Bone marrow smear; field centered on one cell; 250×250 px.
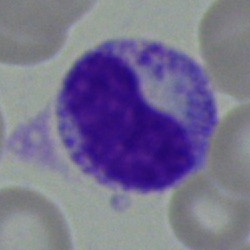
Classification = myelocyte.